Bone marrow aspirate smear
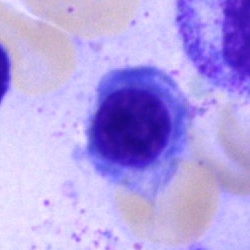
Q: What cell is this?
A: A normoblast.